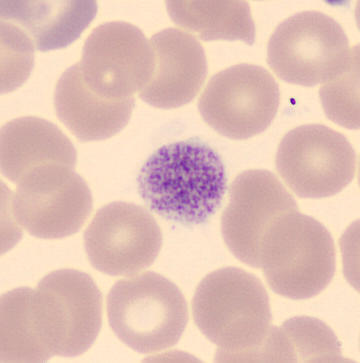
This is a thrombocyte.

Acquisition: Peripheral blood film. May Grünwald-Giemsa stain.